May-Grünwald-Giemsa/Pappenheim stain; bone marrow smear; field centered on one cell: 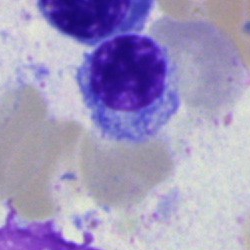 Morphological class: nucleated red blood cell.